Bone marrow smear: 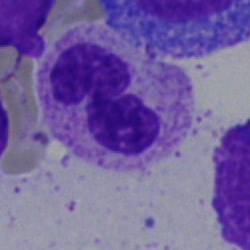Cell at the center identified as a polymorphonuclear neutrophil.